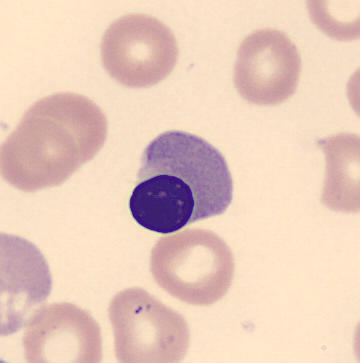

Cell: nucleated red blood cell.
Preparation: Cropped around one cell. Peripheral blood smear.